Bone marrow aspirate smear — 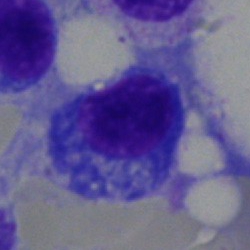

Morphological class — plasmacyte.